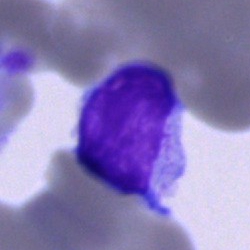
Morphological class — lymphocyte.